Bone marrow aspirate smear. 40× oil immersion. 250×250 — 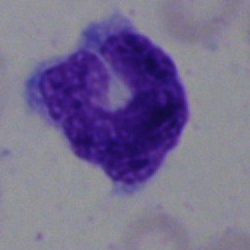Impression — monocyte.